Bone marrow aspirate smear: 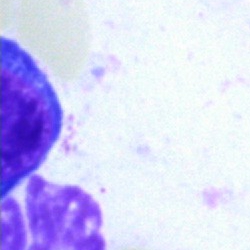
Q: What is shown here?
A: This is an artifact.